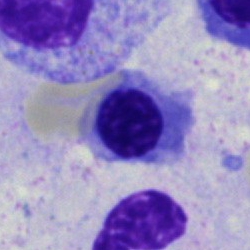

Q: What is the morphological classification of this cell?
A: It is an erythroblast.